Bone marrow aspirate smear · 250 by 250 pixels: 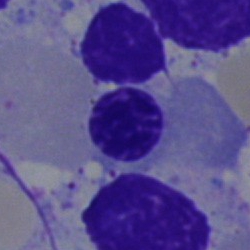 The morphological class is nucleated red cell.